Bone marrow aspirate smear
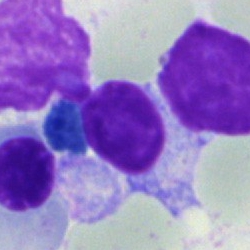 Morphology consistent with a lymphocyte.